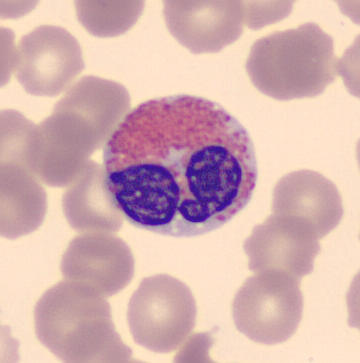 Morphology — eosinophil.